Bone marrow aspirate smear; field centered on one cell: 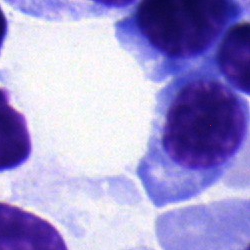

Morphology → nucleated red blood cell.